40× objective, oil immersion · bone marrow smear:
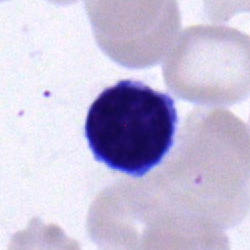
The cell is lymphocyte.